Bone marrow aspirate smear
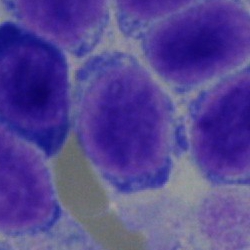
Cell type = lymphocyte.